250×250 · bone marrow aspirate smear · brightfield microscopy, 40× oil immersion: 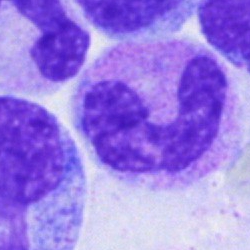
Showing a stab cell.